Bone marrow smear — 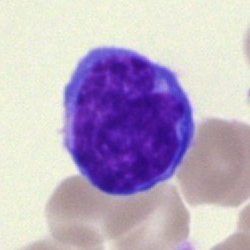

Specimen: bone marrow aspirate smear.
Morphological class: blast.